Bone marrow smear — 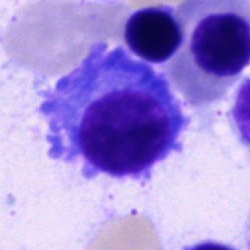 Morphology consistent with a plasmacyte.